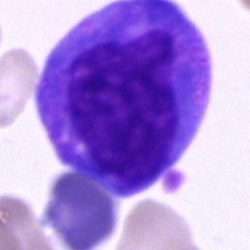Monocyte.